Pappenheim-stained. Bone marrow smear. Brightfield, 40× oil-immersion objective:
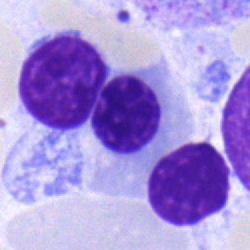

Nucleated red blood cell.